Bone marrow smear
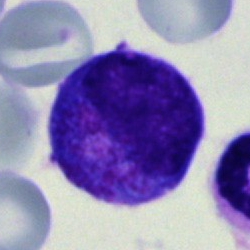 A progranulocyte.